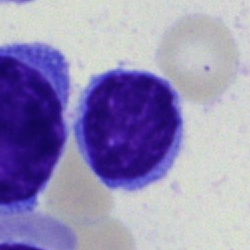Q: What is the morphological classification of this cell?
A: A lymphocyte.